Bone marrow smear · MGG-stained: 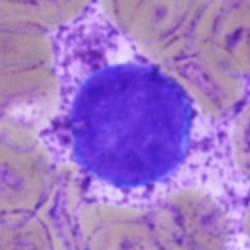{"cell_type": "blast"}